Bone marrow smear — 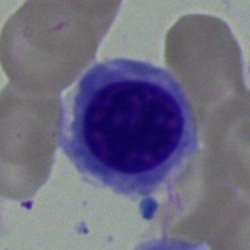
Cell = nucleated red blood cell.